Bone marrow smear
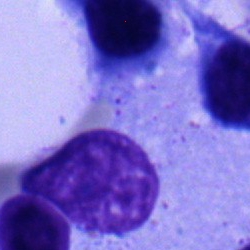 The classification is normoblast.